Bone marrow aspirate smear: 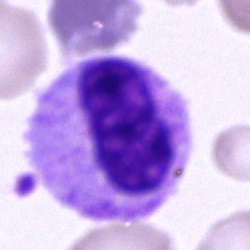 Specimen: bone marrow smear.
Cell type: band-form neutrophil.